Image size 250×250. Bone marrow smear — 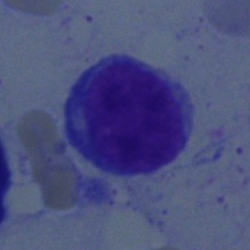The morphological class is blast.